Pappenheim-stained · bone marrow aspirate smear · 40× objective, oil immersion:
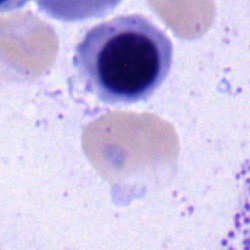Morphology — nucleated red blood cell.